Bone marrow smear:
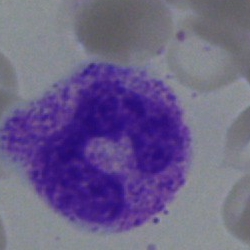
Cell at the center identified as a neutrophil (band).